Bone marrow aspirate smear. May-Grünwald-Giemsa stain. Cropped around one cell — 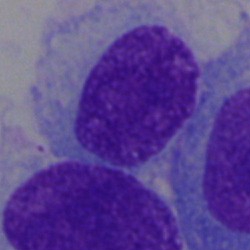Cell: plasma cell.